Bone marrow smear. Brightfield microscopy, 40× oil immersion — 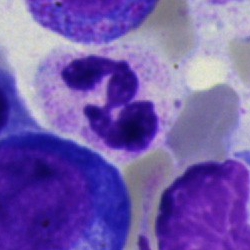

Specimen: bone marrow smear.
Morphological class: neutrophil (segmented).